Peripheral blood smear
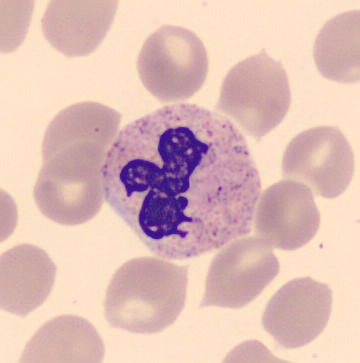
Showing a polymorphonuclear neutrophil.